Field centered on one cell. Bone marrow aspirate smear. Pappenheim-stained
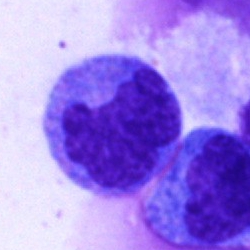
Morphology consistent with a monocyte.